Romanowsky-type stain · peripheral blood smear.
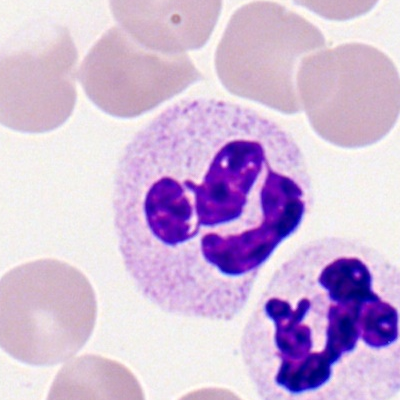
Cell type = neutrophil (segmented).